MGG-stained; bone marrow smear; cropped around one cell — 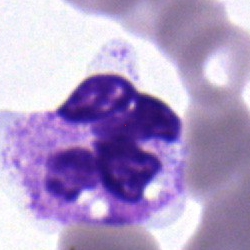Morphological class — polymorphonuclear neutrophil.